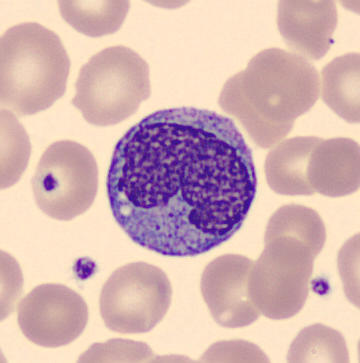 Acquisition: Peripheral blood smear. Cell: monocyte.